Bone marrow smear — 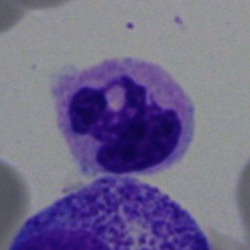

Impression → polymorphonuclear neutrophil.